Bone marrow aspirate smear.
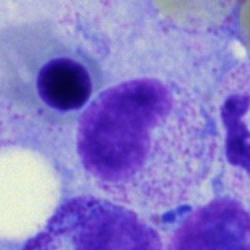

A metamyelocyte.